Bone marrow smear: 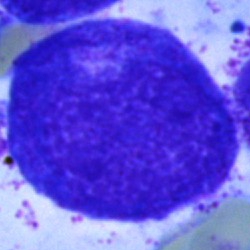 Promyelocyte.